Single-cell crop; bone marrow aspirate smear: 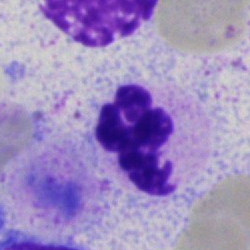
Q: What is shown here?
A: A polymorphonuclear neutrophil.